Bone marrow smear · May-Grünwald-Giemsa stain
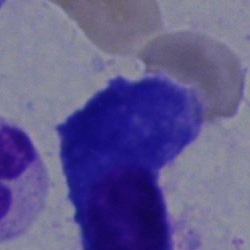 Q: Which cell type is shown here?
A: Plasma cell.